Bone marrow smear: 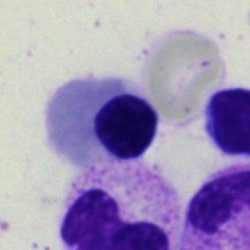
Classification = nucleated red blood cell.